Bone marrow smear · 250 by 250 pixels:
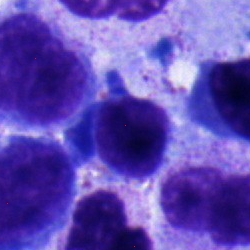
Morphology consistent with a plasmacyte.